Pappenheim-stained · cropped around one cell · bone marrow aspirate smear
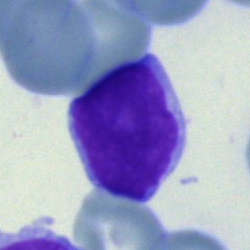

Cell type = lymphocyte.